Romanowsky stain. Cropped around one cell. Peripheral blood smear.
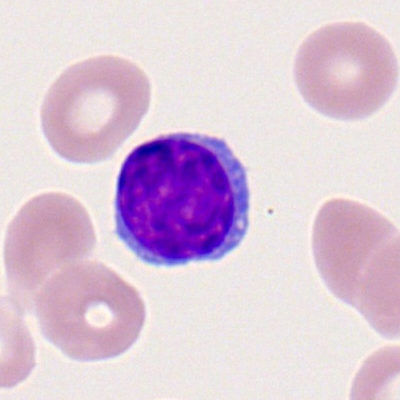
Morphological class: typical lymphocyte.